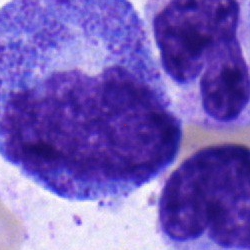

Morphology consistent with a progranulocyte.